250×250. Bone marrow smear. Cell of interest centered in the field
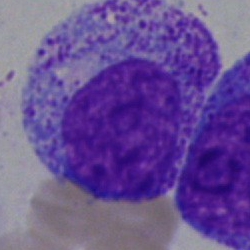 Q: What type of cell is this?
A: It is a promyelocyte.